Bone marrow aspirate smear · field centered on one cell · Pappenheim-stained — 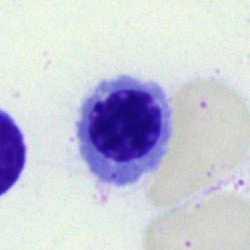 Cell: normoblast.